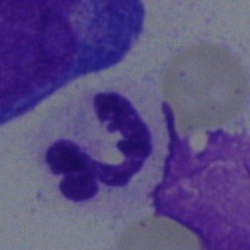
Cell type — neutrophil (segmented).